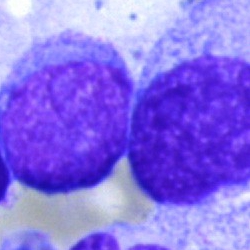
Morphology → lymphocyte.